May-Grünwald-Giemsa stain · bone marrow smear:
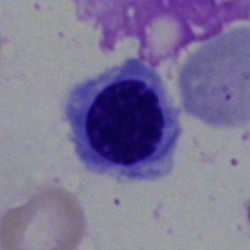Cell at the center identified as a normoblast.